Bone marrow aspirate smear: 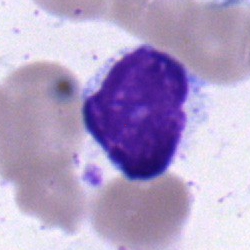 The morphological class is lymphocyte.